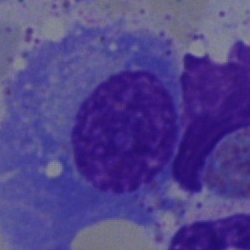Morphological class: plasma cell.